MGG-stained. Bone marrow aspirate smear. 250×250 px:
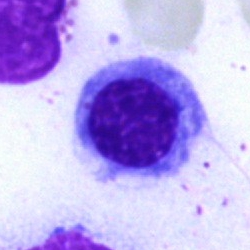
Cell at the center identified as a normoblast.